Peripheral blood film
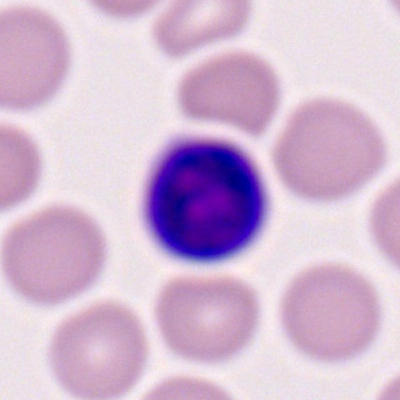
The morphological class is lymphocyte.